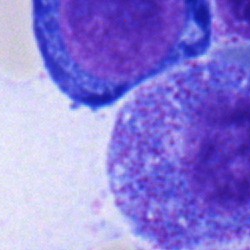Proerythroblast.